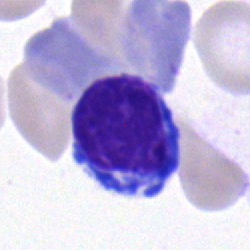

{"cell_type": "lymphocyte", "lineage": "lymphoid"}